Bone marrow aspirate smear:
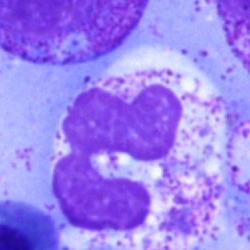

The cell is polymorphonuclear neutrophil.